Bone marrow smear — 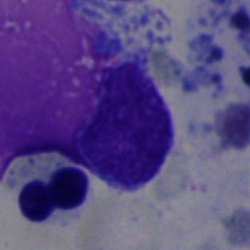

Q: Which cell type is shown here?
A: A lymphocyte.